Bone marrow smear — 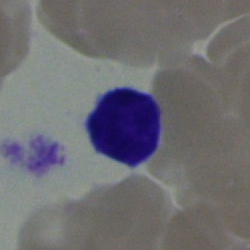Morphology consistent with a lymphocyte.